Bone marrow aspirate smear — 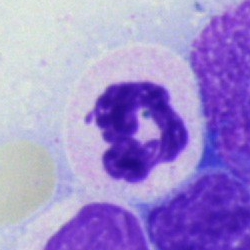
Neutrophil (segmented).